Bone marrow smear
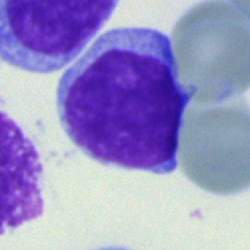A lymphocyte.